Bone marrow aspirate smear.
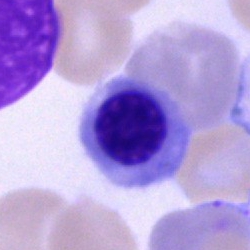 The cell shown is an erythroblast.